250×250 px · May-Grünwald-Giemsa stain · bone marrow aspirate smear — 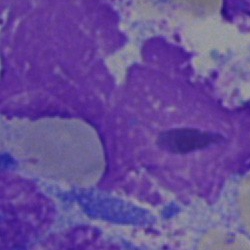This is an artifact.